Peripheral blood film
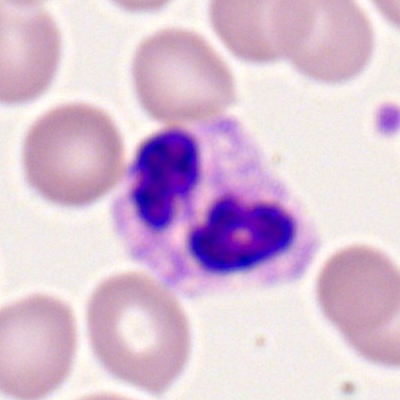 Specimen: peripheral blood film.
Cell: neutrophil (segmented).
Lineage: myeloid.